Cell of interest centered in the field; image size 250×250; bone marrow aspirate smear:
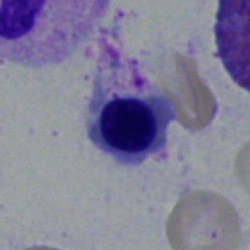
Impression → erythroblast.